250×250 px · bone marrow smear · May-Grünwald-Giemsa stain: 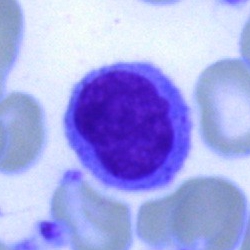Q: Identify the cell.
A: Lymphocyte.